Bone marrow smear — 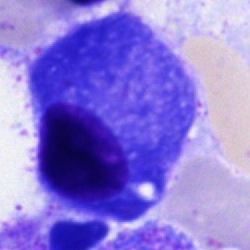Morphology consistent with a plasma cell.